Bone marrow aspirate smear
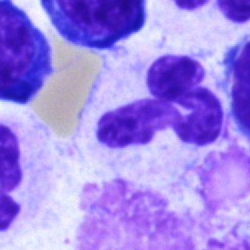 Specimen: bone marrow smear.
Classification: neutrophil (segmented).